Brightfield microscopy, 40× oil immersion · bone marrow smear — 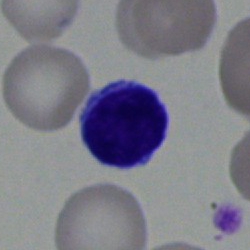{"cell_type": "lymphocyte", "lineage": "lymphoid"}